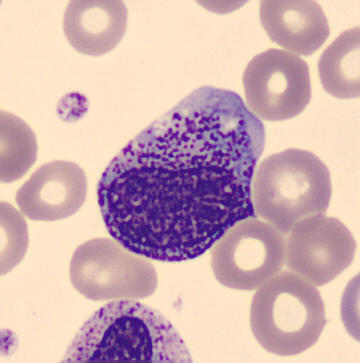 Peripheral blood film. Morphology → progranulocyte.